Pappenheim-stained · bone marrow smear — 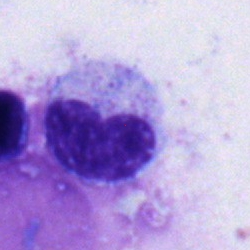Impression — metamyelocyte.